Bone marrow smear: 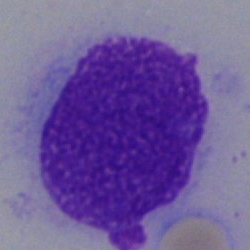
This is an artifact.